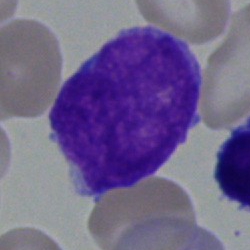 Morphology — blast cell.